Bone marrow smear
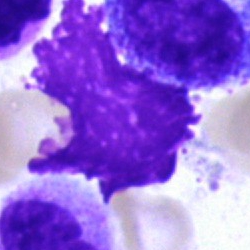 The cell shown is an artefact.